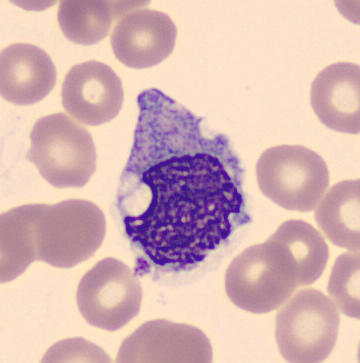
{"cell_type": "monocyte", "lineage": "myeloid"}